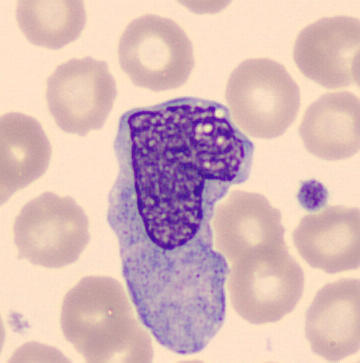Q: Which cell type is shown here?
A: Monocyte.

Peripheral blood smear.